Bone marrow smear.
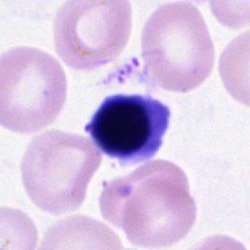

Q: What type of cell is this?
A: Normoblast.